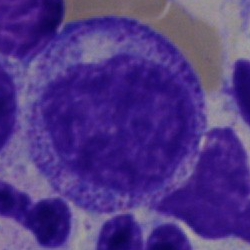Q: What type of cell is this?
A: It is a myelocyte.